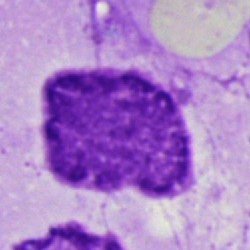
Q: What is shown here?
A: An artifact.